Bone marrow aspirate smear
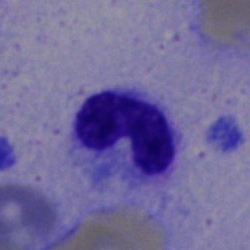 This is a stab cell.